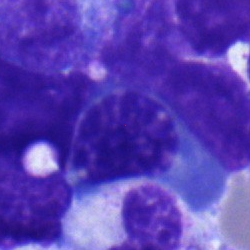
Q: What type of cell is this?
A: This is a normoblast.